Bone marrow aspirate smear:
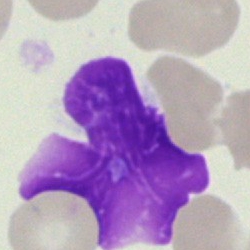
Cell: artifact.